Bone marrow smear.
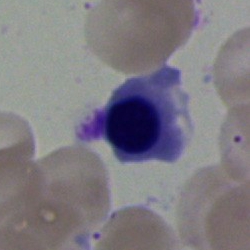

Cell type: erythroblast.